Bone marrow aspirate smear:
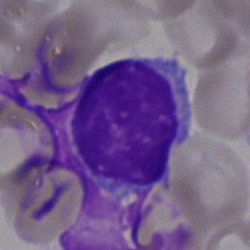

Cell = lymphocyte.